Field centered on one cell; brightfield microscopy, 40× oil immersion; bone marrow aspirate smear — 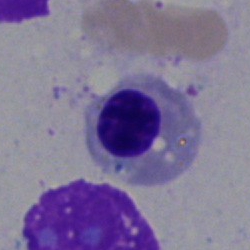
Morphology consistent with a nucleated red blood cell.